Peripheral blood film: 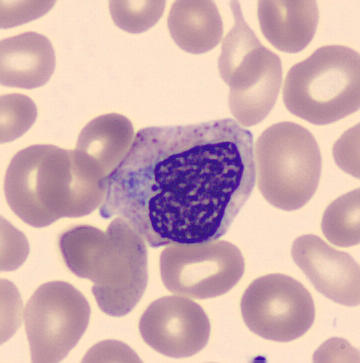 Cell = metamyelocyte.